May-Grünwald-Giemsa stain. Bone marrow aspirate smear. Image size 250×250
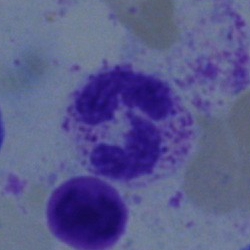The cell type is neutrophil (segmented).